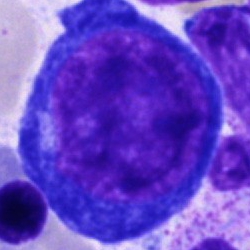

Morphological class = proerythroblast.